Bone marrow smear — 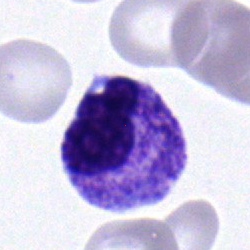Impression — stab cell.